Bone marrow smear:
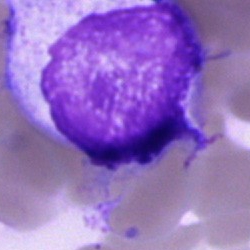
Impression — unidentifiable cell.